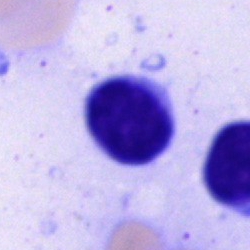
Impression — lymphocyte.